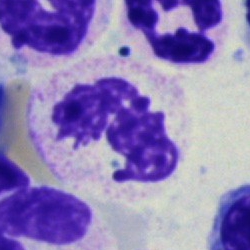

Specimen: bone marrow aspirate smear.
Cell: polymorphonuclear neutrophil.